Cropped around one cell; 250×250; bone marrow smear.
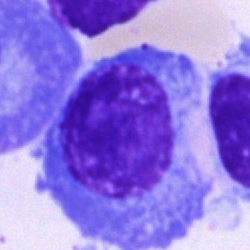Showing a plasma cell.